Image size 250×250; bone marrow aspirate smear; 40× oil immersion:
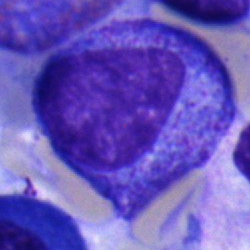A progranulocyte.